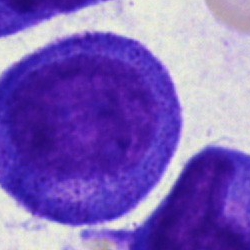 Specimen: bone marrow smear.
Cell: promyelocyte.
Lineage: myeloid.